Bone marrow aspirate smear; 250×250:
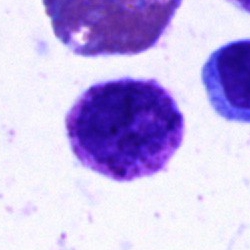 Basophil.